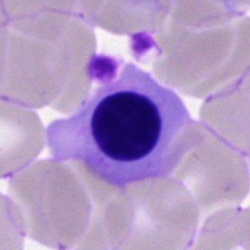

Cell = normoblast.